Bone marrow smear.
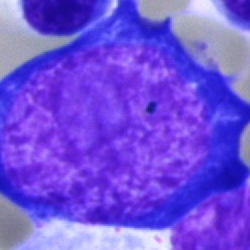

Morphology — pronormoblast.